Bone marrow smear
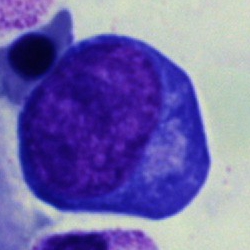

The cell shown is a proerythroblast.